Bone marrow smear: 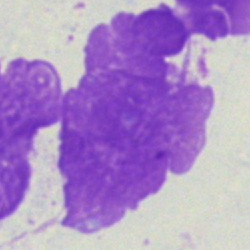Impression → artifact.